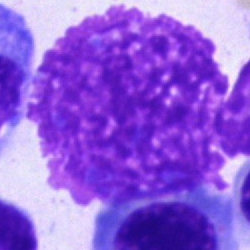
Q: What is shown here?
A: It is an artefact.